Bone marrow aspirate smear
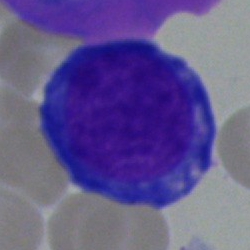
Morphology consistent with a proerythroblast.